Bone marrow aspirate smear: 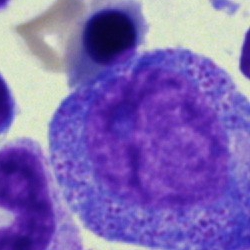

Cell at the center identified as a progranulocyte.